Bone marrow smear: 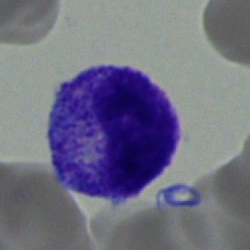A metamyelocyte.